Peripheral blood smear. Cropped around one cell. 360×363
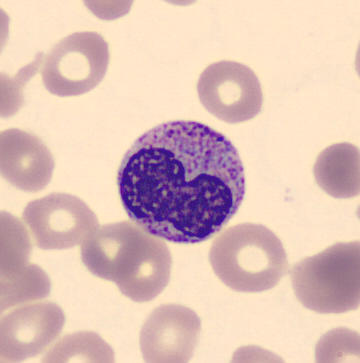
{"cell_type": "metamyelocyte", "lineage": "myeloid"}